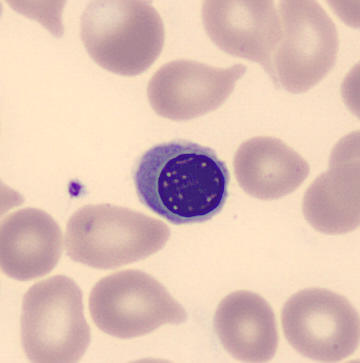Morphology consistent with a nucleated red cell. CellaVision DM96 digital cell image. Field centered on one cell. Peripheral blood film.